250 by 250 pixels. Bone marrow smear. Pappenheim-stained:
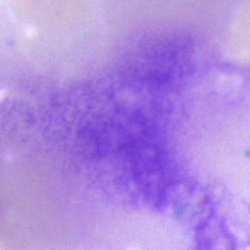
Specimen: bone marrow aspirate smear.
Cell type: artefact.